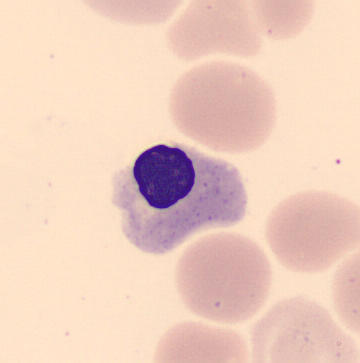
This is a nucleated red blood cell.